Bone marrow smear; May-Grünwald-Giemsa/Pappenheim stain — 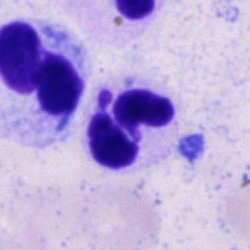The classification is neutrophil (segmented).